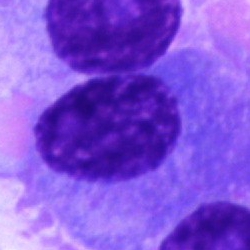
Showing a plasmacyte.